Cropped around one cell · bone marrow aspirate smear:
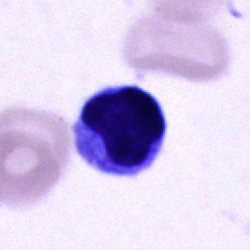An unidentifiable cell.